Bone marrow aspirate smear — 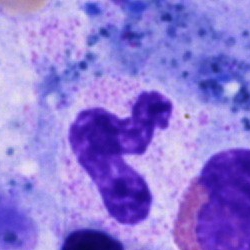
The cell shown is a segmented neutrophil.